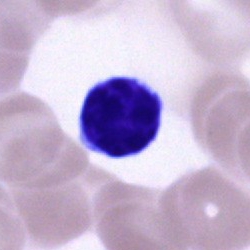
The cell shown is a lymphocyte.